Bone marrow smear:
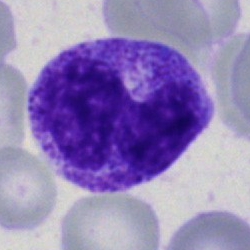
Specimen: bone marrow smear.
Classification: band neutrophil.
Lineage: myeloid.